Bone marrow aspirate smear · 250 by 250 pixels:
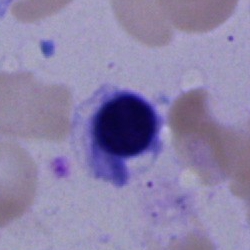 Impression → nucleated red cell.